Bone marrow smear; single-cell crop: 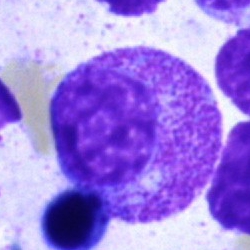Myelocyte.